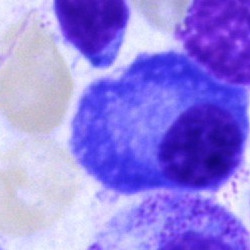 Plasma cell.